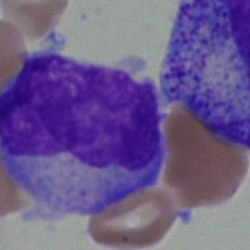

Morphological class = monocyte.